Cropped around one cell; bone marrow smear; May-Grünwald-Giemsa/Pappenheim stain — 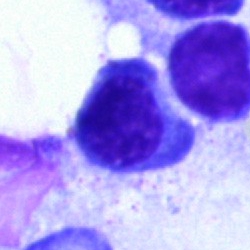

Morphology consistent with an erythroblast.